40× objective, oil immersion; bone marrow aspirate smear; single-cell crop:
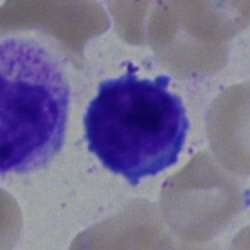
Specimen: bone marrow smear.
Cell type: lymphocyte.
Lineage: lymphoid.